Peripheral blood film; MGG stain — 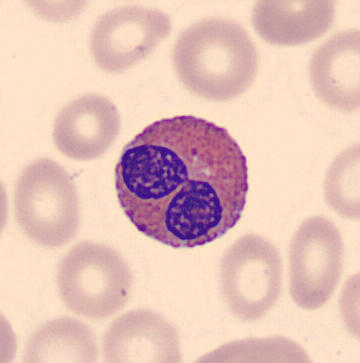

Q: What cell is this?
A: This is an eosinophilic granulocyte.